Cell of interest centered in the field; bone marrow aspirate smear — 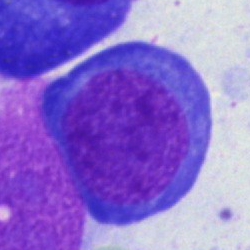

Morphological class: erythroblast.